Bone marrow aspirate smear · brightfield, 40× oil-immersion objective · May-Grünwald-Giemsa stain: 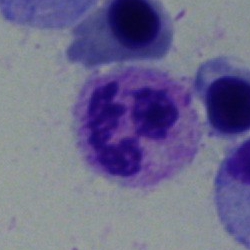
The cell is neutrophil (segmented).